Field centered on one cell; bone marrow smear.
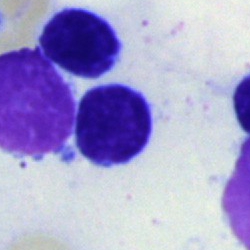

Specimen: bone marrow smear.
Classification: lymphocyte.
Lineage: lymphoid.